Bone marrow aspirate smear; 40× objective, oil immersion: 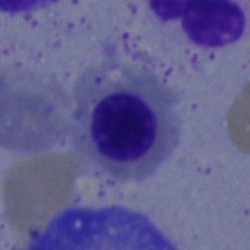
Specimen: bone marrow smear.
Cell: nucleated red blood cell.